Bone marrow smear. Field centered on one cell. Pappenheim-stained:
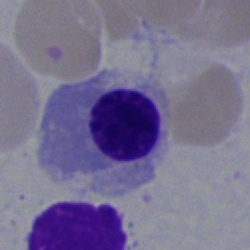
A nucleated red cell.